Cell of interest centered in the field · peripheral blood film · May Grünwald-Giemsa stain: 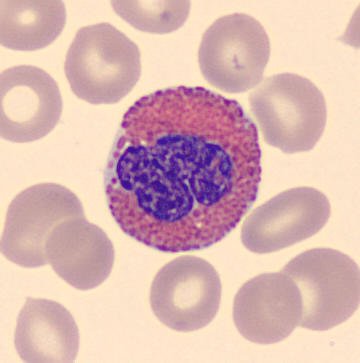
Classification — eosinophilic granulocyte.